Bone marrow smear; brightfield, 40× oil-immersion objective.
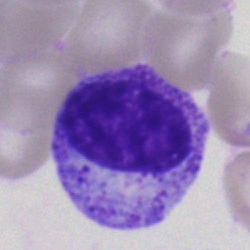 Specimen: bone marrow smear.
Cell: myelocyte.